Bone marrow smear · 250×250 · brightfield, 40× oil-immersion objective
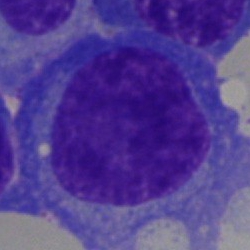Specimen: bone marrow smear.
Cell type: plasma cell.
Lineage: lymphoid.